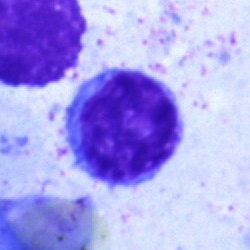{"cell_type": "lymphocyte"}